Bone marrow aspirate smear · 250×250 · single-cell crop.
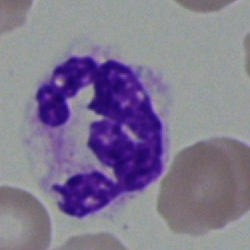Morphological class — polymorphonuclear neutrophil.